Bone marrow aspirate smear:
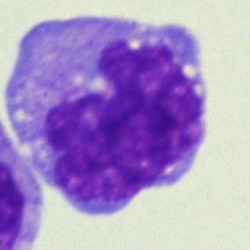Q: Identify the cell.
A: This is a monocyte.